250×250. Bone marrow aspirate smear
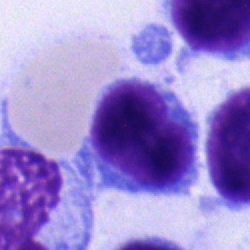

The cell shown is a lymphocyte.